Bone marrow aspirate smear.
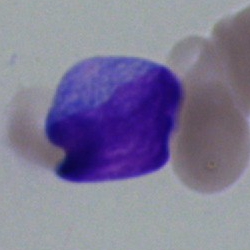

Morphological class: blast.